250×250 · bone marrow smear
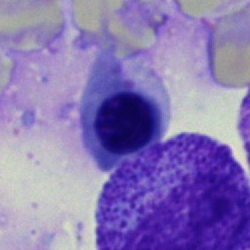Q: Which cell type is shown here?
A: Nucleated red cell.